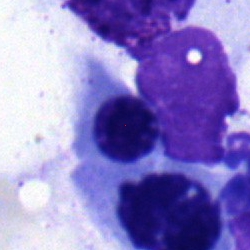{"cell_type": "erythroblast"}